Image size 250×250. Bone marrow aspirate smear
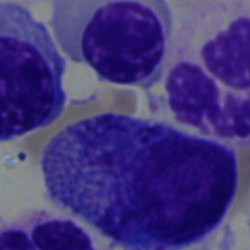Cell = myelocyte.